Bone marrow aspirate smear:
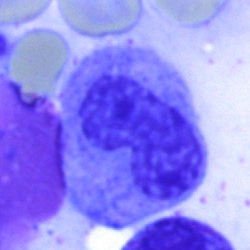
The cell shown is a metamyelocyte.